Field centered on one cell. Bone marrow smear. May-Grünwald-Giemsa stain: 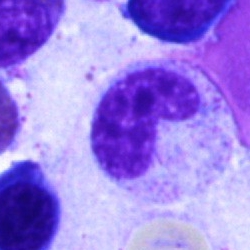
Specimen: bone marrow smear.
Cell: stab cell.
Lineage: myeloid.